400 by 400 pixels; peripheral blood film:
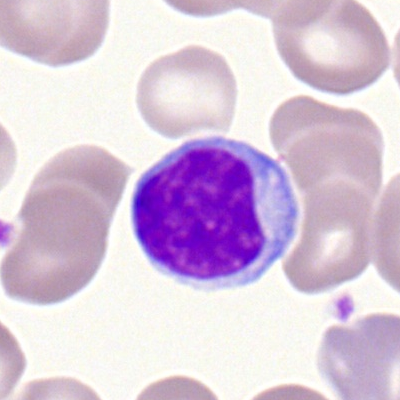 Q: Which cell type is shown here?
A: It is a lymphocyte.